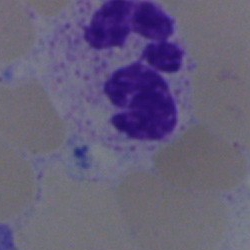
Q: What cell is this?
A: It is a neutrophil (segmented).